Bone marrow aspirate smear:
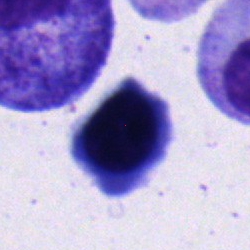

Morphological class: erythroblast.